Bone marrow aspirate smear:
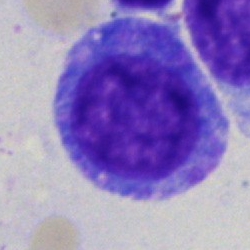
Morphology → progranulocyte.